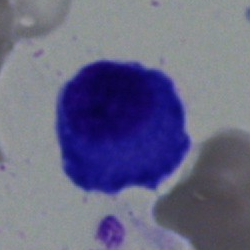 The classification is plasma cell.